Bone marrow aspirate smear. Cropped around one cell. Pappenheim-stained
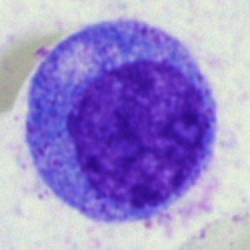
Morphology consistent with a progranulocyte.